Bone marrow smear:
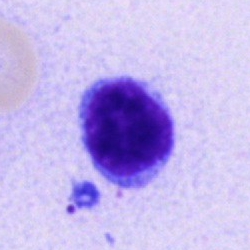The classification is lymphocyte.